Bone marrow aspirate smear — 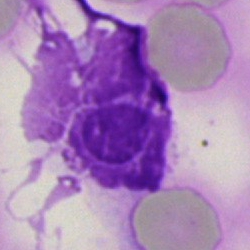
Morphology consistent with an artifact.